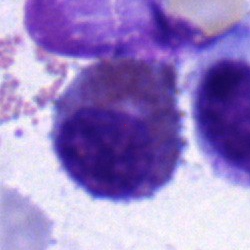 Classification = eosinophil.